Bone marrow smear — 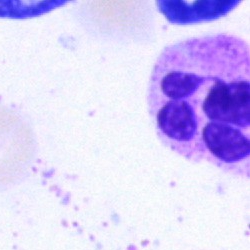

Segmented neutrophil.